250×250; bone marrow aspirate smear — 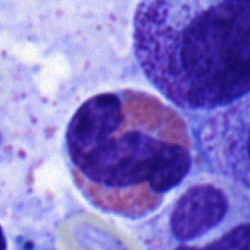
Classification = eosinophilic granulocyte.